Bone marrow aspirate smear: 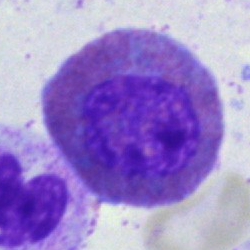 Showing an eosinophilic granulocyte.